Peripheral blood smear:
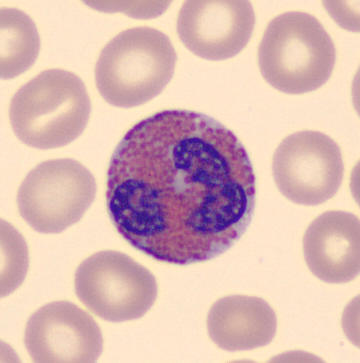
Cell: eosinophil.